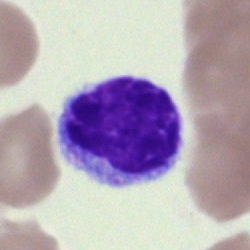

Specimen: bone marrow aspirate smear.
Cell type: lymphocyte.
Lineage: lymphoid.